Bone marrow smear — 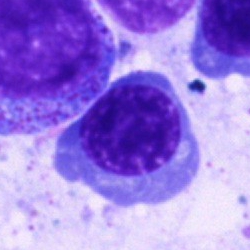 Morphology consistent with a normoblast.